Bone marrow aspirate smear:
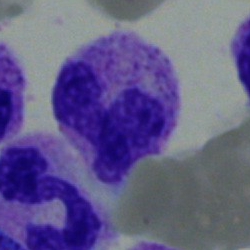

Cell type — stab cell.